400×400. Peripheral blood film:
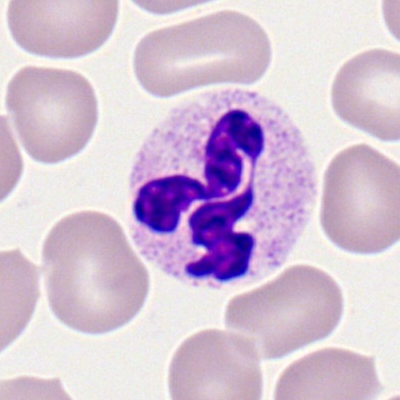

Neutrophil (segmented).